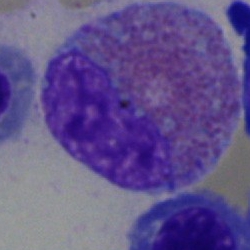Impression → eosinophilic granulocyte.